May-Grünwald-Giemsa stain · 250×250 px · bone marrow smear — 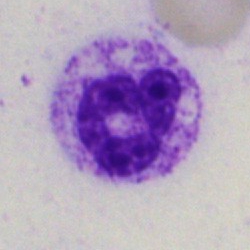Q: What cell is this?
A: Polymorphonuclear neutrophil.